Bone marrow aspirate smear — 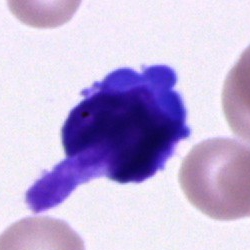
This is an unidentifiable cell.